May-Grünwald-Giemsa stain · bone marrow aspirate smear
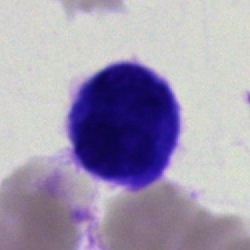
Morphology → blast cell.